Bone marrow smear — 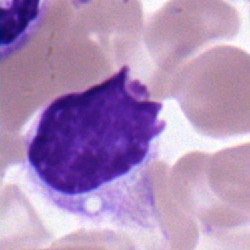

Morphological class: lymphocyte.